Peripheral blood film:
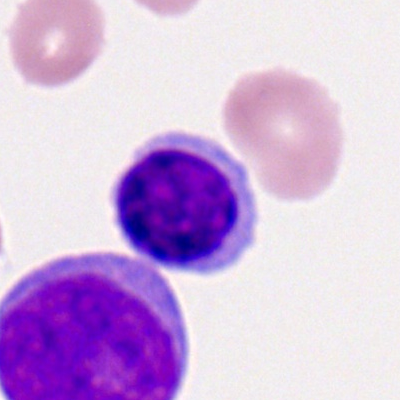
A lymphocyte.